Bone marrow aspirate smear.
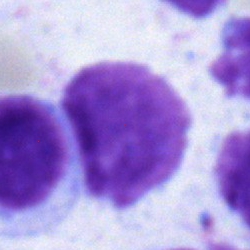Morphology consistent with a lymphocyte.